Cell of interest centered in the field; MGG-stained; bone marrow smear: 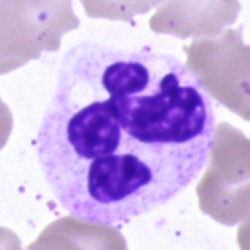

Showing a segmented neutrophil.